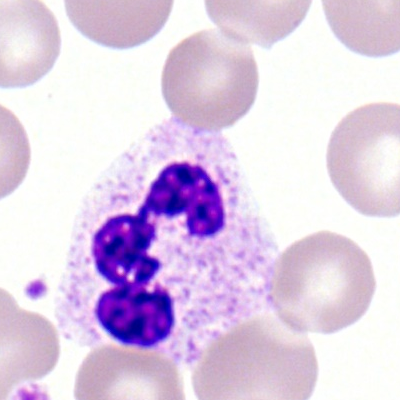
A polymorphonuclear neutrophil.